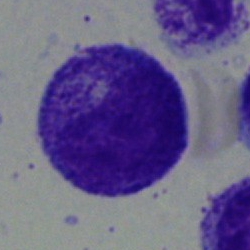 {"cell_type": "myelocyte", "lineage": "myeloid"}